Bone marrow smear
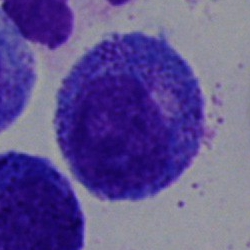
Q: Identify the cell.
A: A progranulocyte.